Bone marrow aspirate smear — 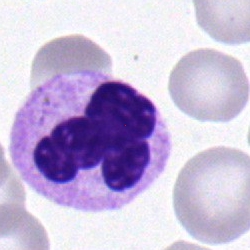Cell — lymphocyte.